Pappenheim-stained. Bone marrow smear. Cropped around one cell — 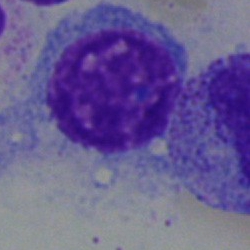

Showing a plasma cell.